Bone marrow aspirate smear · 40× objective, oil immersion — 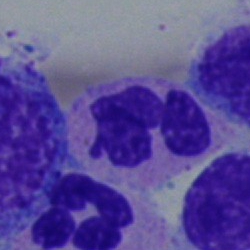Morphology consistent with a neutrophil (segmented).